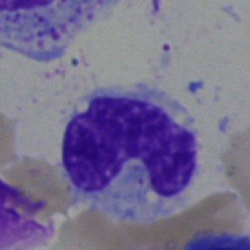A stab cell.